Bone marrow smear:
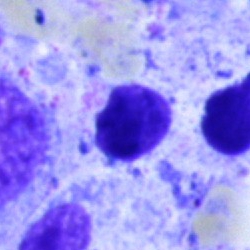
Morphology consistent with an artifact.